Bone marrow aspirate smear.
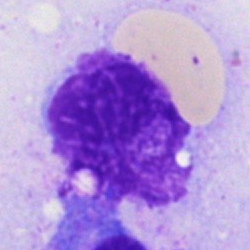

Morphological class = artifact.